Image size 250×250; bone marrow aspirate smear.
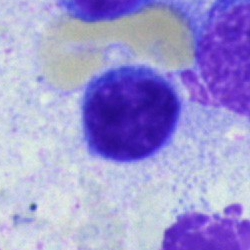Impression — lymphocyte.